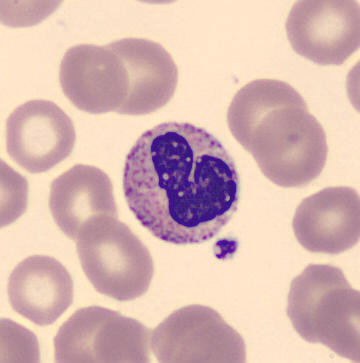

Cell — stab cell.